Peripheral blood smear — 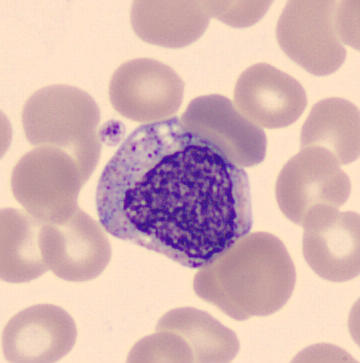 Q: What type of cell is this?
A: It is a myelocyte.